Bone marrow smear
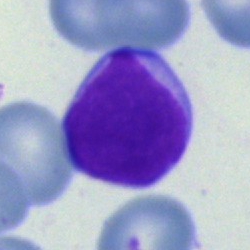

Morphological class: lymphocyte.